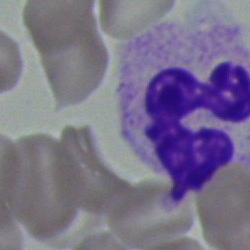

Impression — polymorphonuclear neutrophil.